Image size 250×250; bone marrow aspirate smear
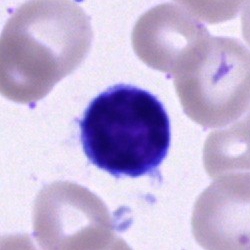

{"cell_type": "lymphocyte"}